Bone marrow smear. Field centered on one cell — 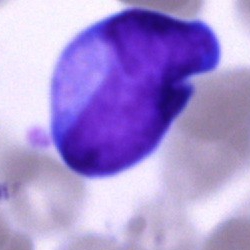 Cell — blast cell.